Bone marrow smear.
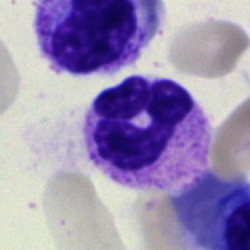 Q: Identify the cell.
A: A segmented neutrophil.